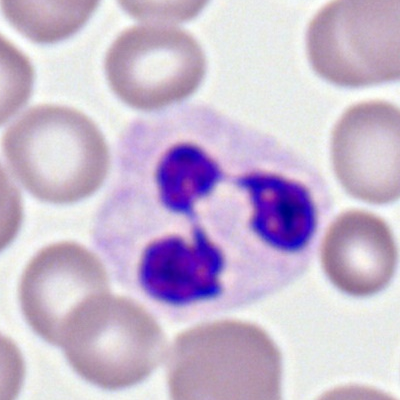Specimen: peripheral blood film.
Morphological class: polymorphonuclear neutrophil.